Brightfield microscopy, 40× oil immersion · bone marrow aspirate smear:
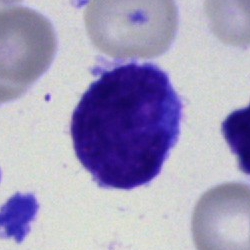

Blast.